Bone marrow smear — 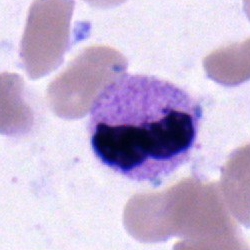
Q: What cell is this?
A: It is a segmented neutrophil.